Cropped around one cell · bone marrow aspirate smear · 250×250:
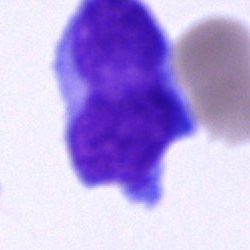Specimen: bone marrow smear.
Morphological class: blast.